Bone marrow aspirate smear; 40× oil immersion.
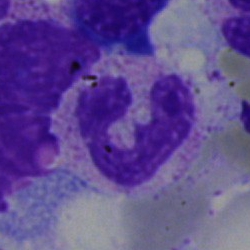Impression → polymorphonuclear neutrophil.